Peripheral blood smear.
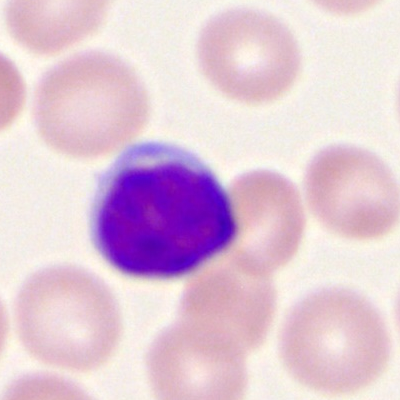 {"cell_type": "typical lymphocyte", "lineage": "lymphoid"}